Cropped around one cell; brightfield microscopy, 40× oil immersion; bone marrow aspirate smear
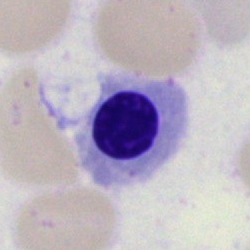

Showing a nucleated red cell.